MGG-stained; bone marrow smear
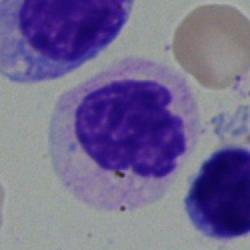Showing a band-form neutrophil.